Peripheral blood smear · Romanowsky-stained:
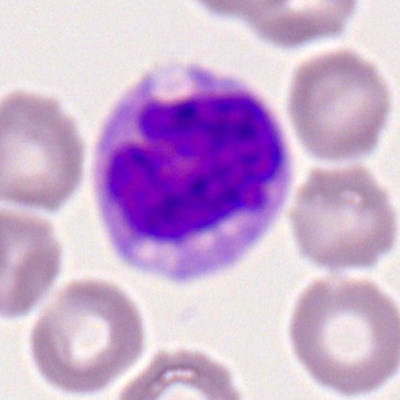Cell at the center identified as a monocyte.